Peripheral blood film — 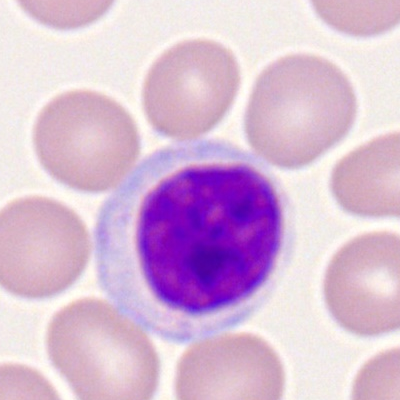
The morphological class is typical lymphocyte.